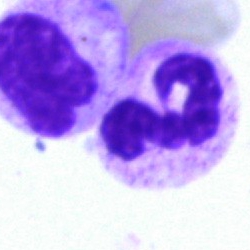Impression — neutrophil (segmented).